Peripheral blood film · Romanowsky-stained:
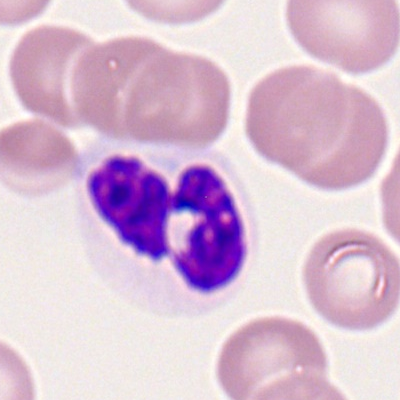

Morphological class — segmented neutrophil.